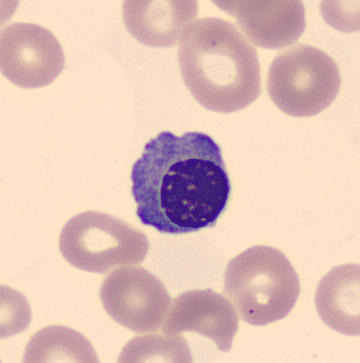 Acquisition: Peripheral blood film.
Impression — erythroblast.